100× objective, oil immersion; peripheral blood smear; 400 by 400 pixels: 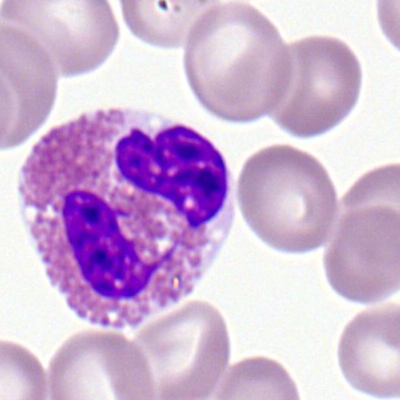 Q: Which cell type is shown here?
A: An eosinophil.